Image size 250×250 · bone marrow smear
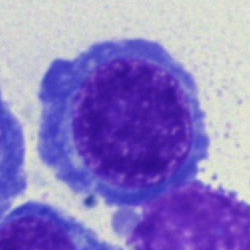 Cell type — nucleated red blood cell.